Bone marrow aspirate smear — 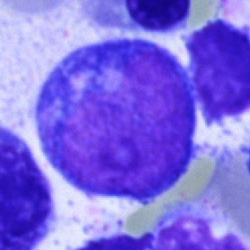
Classification = pronormoblast.